Single-cell crop; bone marrow aspirate smear
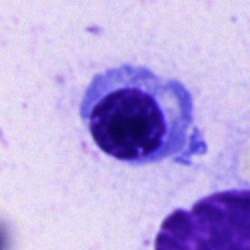
An erythroblast.